Single-cell crop; bone marrow aspirate smear:
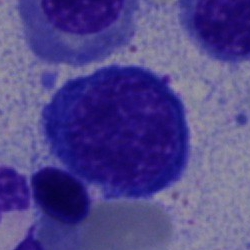
Morphology — nucleated red blood cell.